Field centered on one cell; bone marrow aspirate smear.
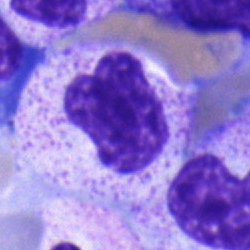
Cell type: stab cell.